Field centered on one cell · 40× oil immersion · bone marrow smear.
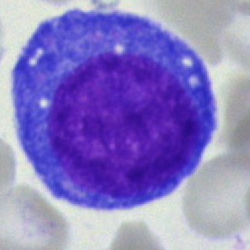
Cell at the center identified as a blast.